Bone marrow aspirate smear
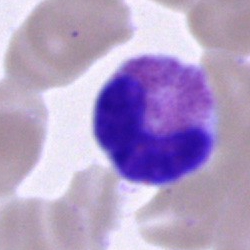

Morphology consistent with an eosinophilic granulocyte.